Bone marrow aspirate smear: 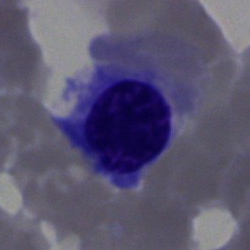
This is a nucleated red cell.